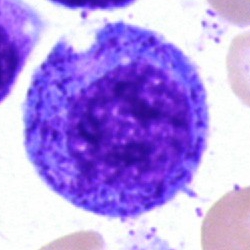 Morphology → progranulocyte.